Bone marrow smear: 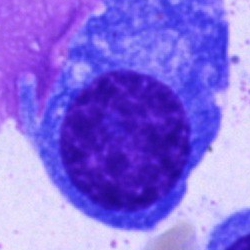Q: What type of cell is this?
A: This is a plasmacyte.